Bone marrow aspirate smear: 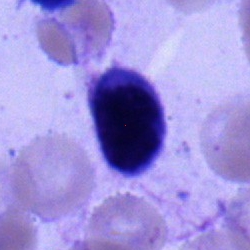

Classification = lymphocyte.